May-Grünwald-Giemsa stain. Bone marrow smear. Cropped around one cell
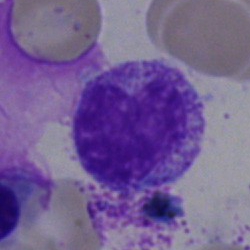
This is a metamyelocyte.